Bone marrow aspirate smear; May-Grünwald-Giemsa stain.
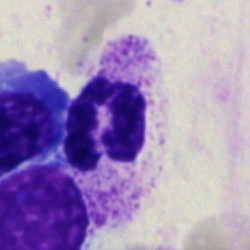Q: What is the morphological classification of this cell?
A: It is a neutrophil (segmented).